400×400 px · peripheral blood smear
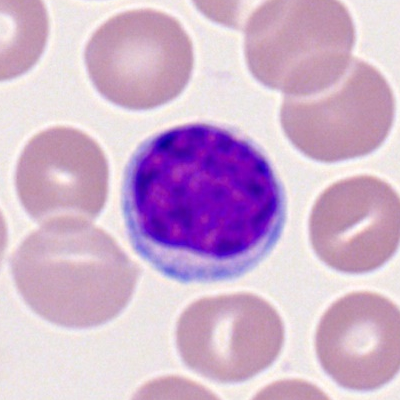

Q: What is shown here?
A: A lymphocyte.